Bone marrow smear — 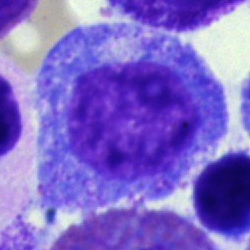
Specimen: bone marrow smear.
Morphological class: promyelocyte.